MGG-stained; brightfield, 40× oil-immersion objective; bone marrow smear.
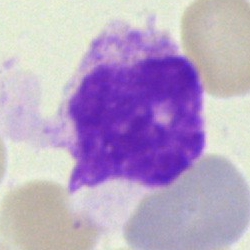
Cell type — artifact.